Bone marrow aspirate smear · MGG-stained · brightfield microscopy, 40× oil immersion:
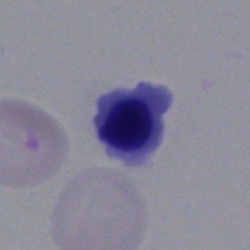

An erythroblast.